Bone marrow smear. 40× oil immersion
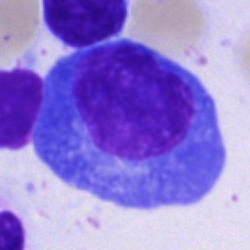 Showing a plasmacyte.